Peripheral blood film.
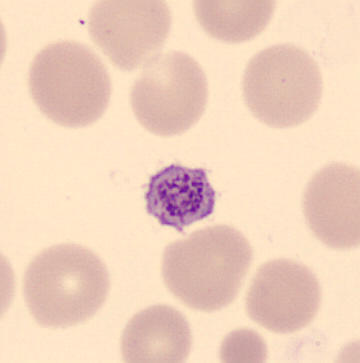This is a platelet (thrombocyte).